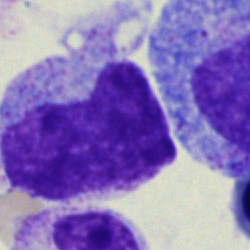 A metamyelocyte.